Bone marrow aspirate smear:
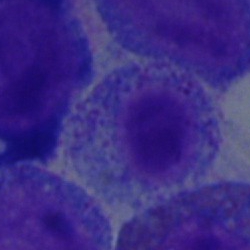

Q: Identify the cell.
A: This is a myelocyte.